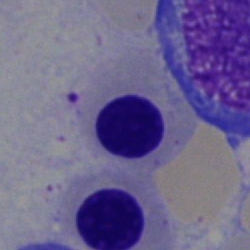Cell type: normoblast.